Bone marrow aspirate smear.
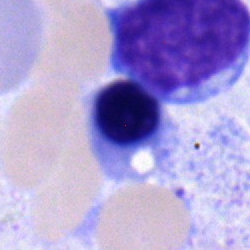 Specimen: bone marrow smear.
Cell type: nucleated red cell.